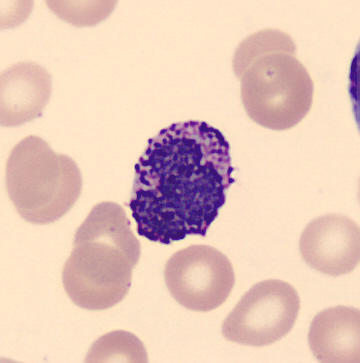
Peripheral blood smear showing a basophil.